40× oil immersion · bone marrow aspirate smear — 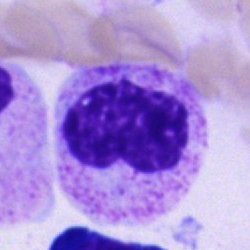

This is a metamyelocyte.